Bone marrow aspirate smear.
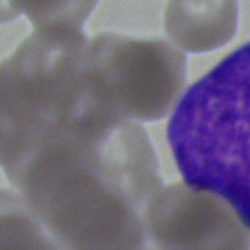

{"cell_type": "blast"}